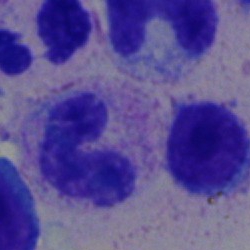

Classification = band-form neutrophil.